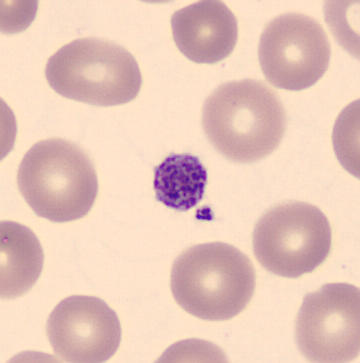
Platelet (thrombocyte).

Peripheral blood film.